Bone marrow aspirate smear.
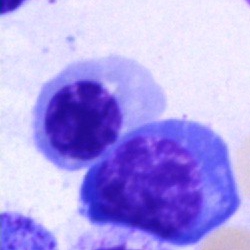Morphology consistent with a nucleated red cell.